Bone marrow aspirate smear:
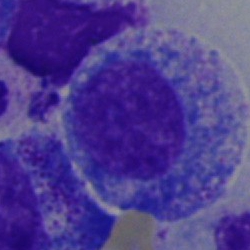

This is a promyelocyte.